Bone marrow aspirate smear
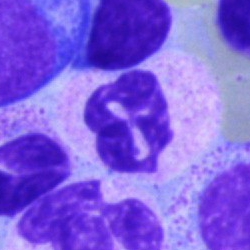Q: What cell is this?
A: Neutrophil (segmented).